Bone marrow aspirate smear: 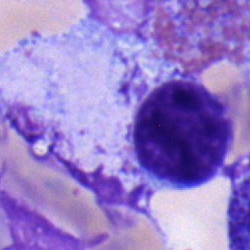 Cell at the center identified as a lymphocyte.